Brightfield, 40× oil-immersion objective. Bone marrow aspirate smear — 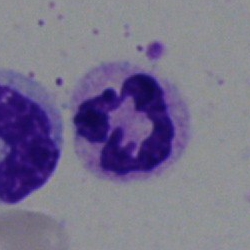
Cell at the center identified as a neutrophil (segmented).